MGG-stained · bone marrow smear — 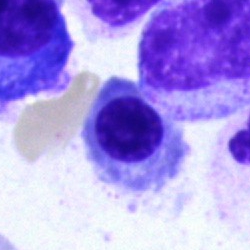Morphological class: nucleated red blood cell.